Bone marrow smear — 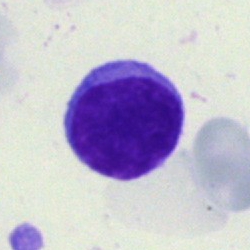
Q: Identify the cell.
A: Lymphocyte.